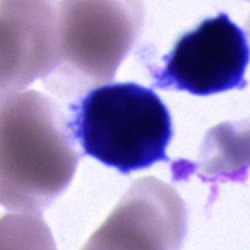

The cell type is unidentifiable cell.